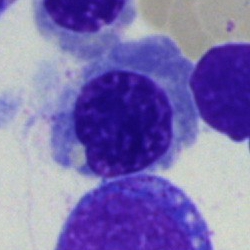
Cell — nucleated red cell.